Bone marrow aspirate smear; 250×250 px: 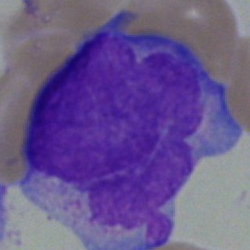
Cell type = blast cell.